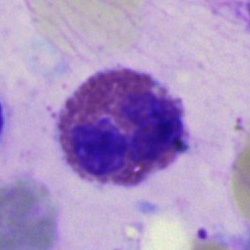

An eosinophilic granulocyte on a bone marrow smear.